250×250 px; bone marrow aspirate smear — 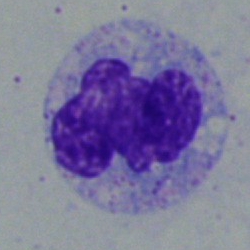 Morphology — monocyte.